Bone marrow aspirate smear
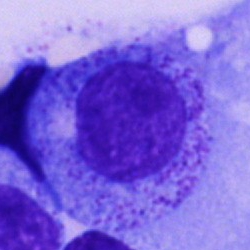Impression → progranulocyte.